Bone marrow aspirate smear. Cell of interest centered in the field — 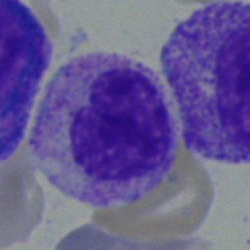

The cell shown is a metamyelocyte.